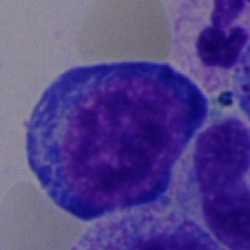
Specimen: bone marrow smear.
Cell type: pronormoblast.
Lineage: erythroid.